100× oil immersion, 14.14 px/µm. 400×400. Peripheral blood film — 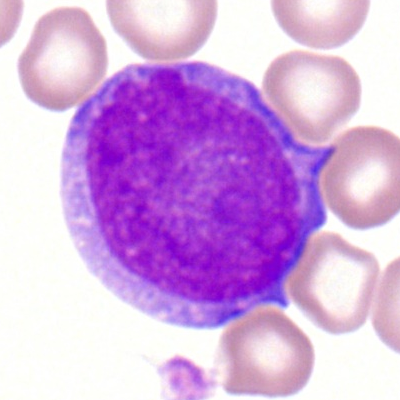

{"cell_type": "myeloblast", "lineage": "myeloid"}